Bone marrow smear — 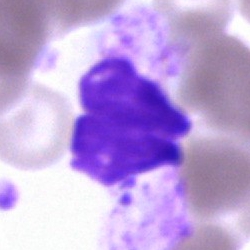Q: What is shown here?
A: It is an artefact.